Bone marrow smear — 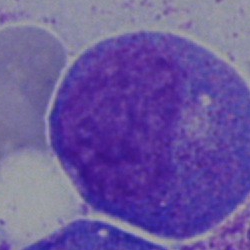

Morphology consistent with a progranulocyte.